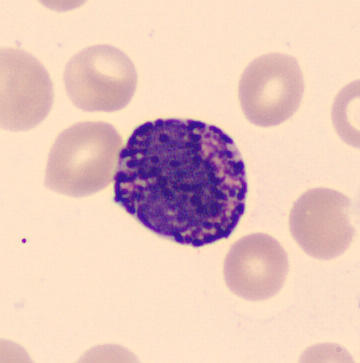

Specimen: peripheral blood film.
Morphological class: basophil.
Lineage: myeloid.